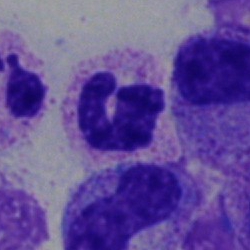 Showing a neutrophil (segmented).